Bone marrow smear: 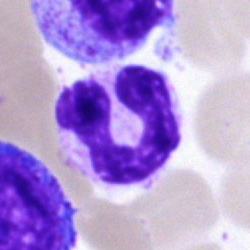Q: Which cell type is shown here?
A: A neutrophil (segmented).